40× objective, oil immersion · bone marrow aspirate smear · May-Grünwald-Giemsa stain — 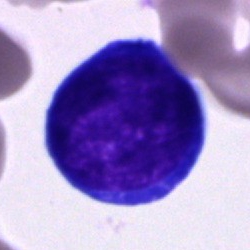
Specimen: bone marrow smear.
Classification: pronormoblast.
Lineage: erythroid.